Bone marrow aspirate smear — 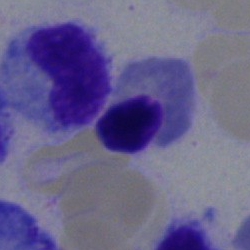Cell type = nucleated red cell.